Bone marrow aspirate smear · May-Grünwald-Giemsa stain.
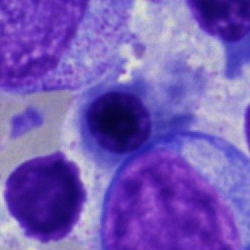Morphological class = normoblast.